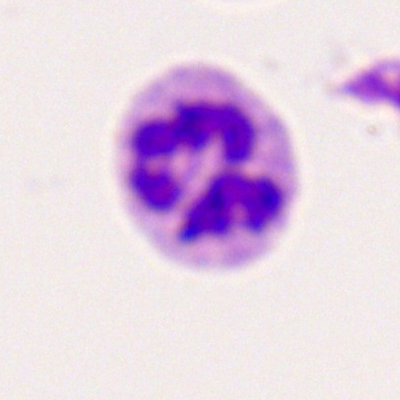
The cell shown is a polymorphonuclear neutrophil.